Bone marrow aspirate smear.
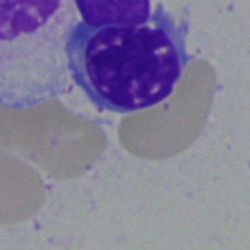
Specimen: bone marrow smear.
Cell type: nucleated red blood cell.
Lineage: erythroid.